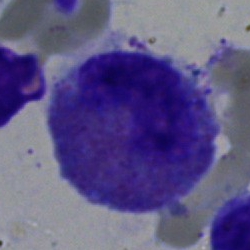

The cell type is eosinophil.